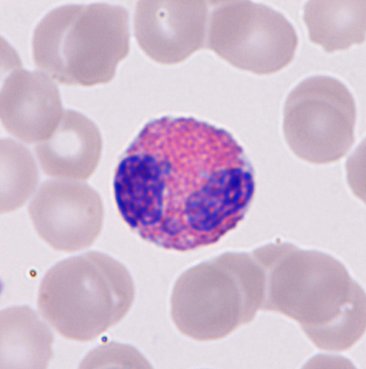

Acquisition: Peripheral blood film. An eosinophil.